Brightfield microscopy, 40× oil immersion. Bone marrow smear:
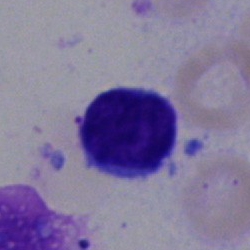 Q: Identify the cell.
A: It is a lymphocyte.